Bone marrow smear: 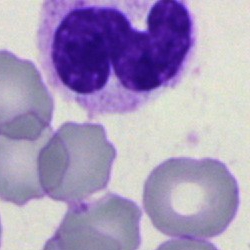 Morphological class — polymorphonuclear neutrophil.